40× oil immersion. Bone marrow smear:
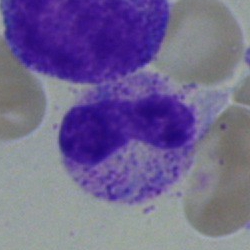

The cell is stab cell.